Bone marrow smear; cell of interest centered in the field; May-Grünwald-Giemsa/Pappenheim stain
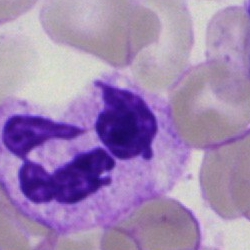
Showing a neutrophil (segmented).